Bone marrow smear. 40× oil immersion.
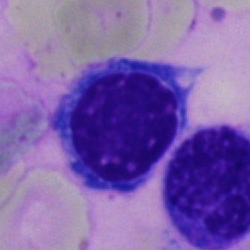
Nucleated red blood cell.